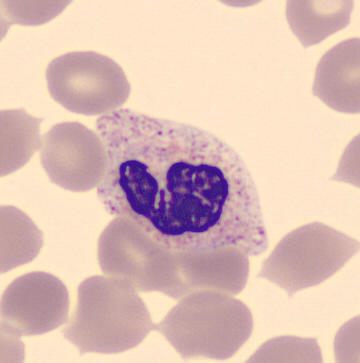 Image: Peripheral blood smear.

Morphology consistent with a neutrophil (segmented).